Bone marrow aspirate smear
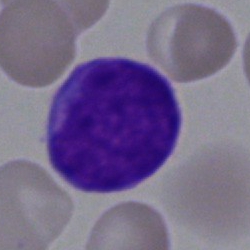Morphological class — blast.